Bone marrow smear · brightfield, 40× oil-immersion objective — 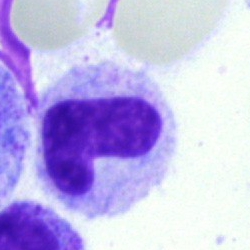Classification — stab cell.